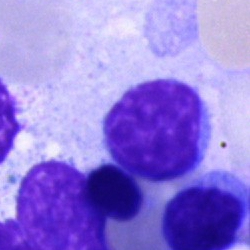 Cell at the center identified as a lymphocyte.